250×250 · bone marrow smear
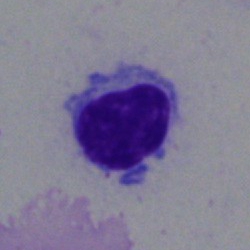 Morphology → lymphocyte.